Brightfield microscopy, 40× oil immersion · bone marrow smear:
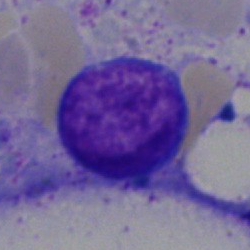Q: Which cell type is shown here?
A: Lymphocyte.